250×250; bone marrow aspirate smear: 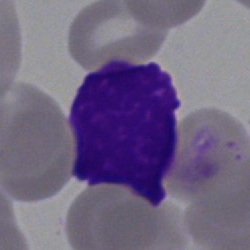
Q: What is shown here?
A: It is an artifact.